Peripheral blood film · 100× objective, oil immersion — 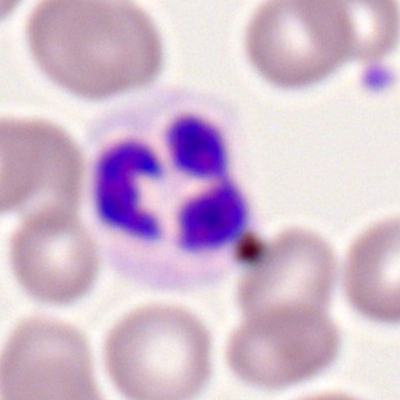Cell at the center identified as a polymorphonuclear neutrophil.